May-Grünwald-Giemsa stain; bone marrow smear.
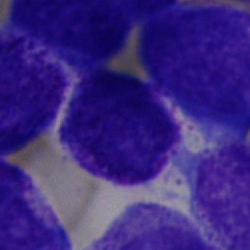
Blast.